Bone marrow smear · 250×250
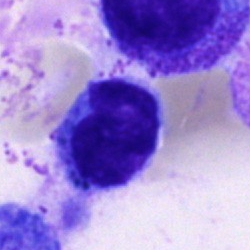
The cell type is lymphocyte.